Bone marrow smear. Brightfield microscopy, 40× oil immersion
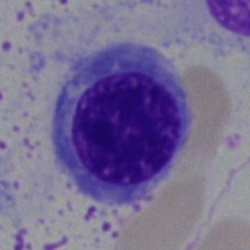 {"cell_type": "nucleated red blood cell", "lineage": "erythroid"}